Bone marrow aspirate smear:
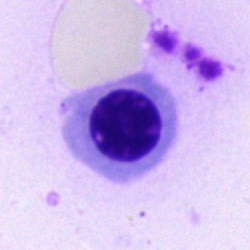

Morphology consistent with a nucleated red cell.